Bone marrow aspirate smear
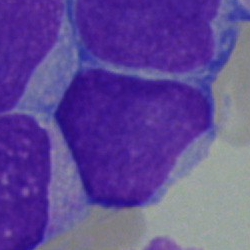Q: What is the morphological classification of this cell?
A: Blast.